Bone marrow smear — 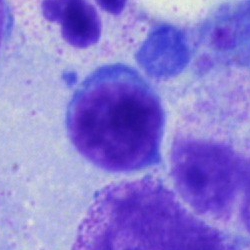 The cell shown is a lymphocyte.